Bone marrow smear. 250 by 250 pixels: 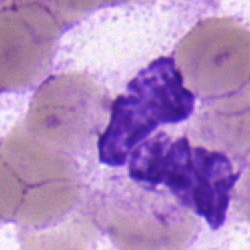

Q: What is shown here?
A: A polymorphonuclear neutrophil.